Pappenheim-stained. Bone marrow smear — 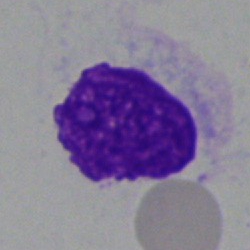Q: What is shown here?
A: It is an artefact.